Bone marrow smear
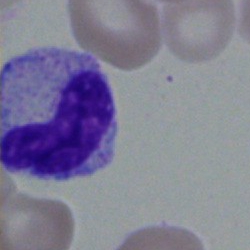 Cell type = band neutrophil.